Peripheral blood film: 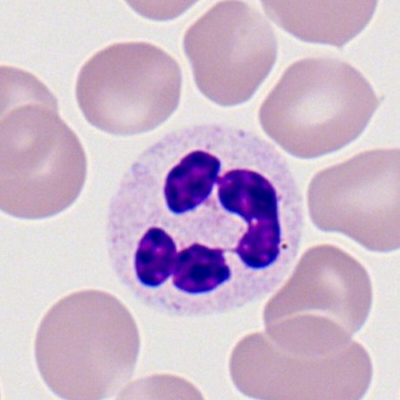 Polymorphonuclear neutrophil.